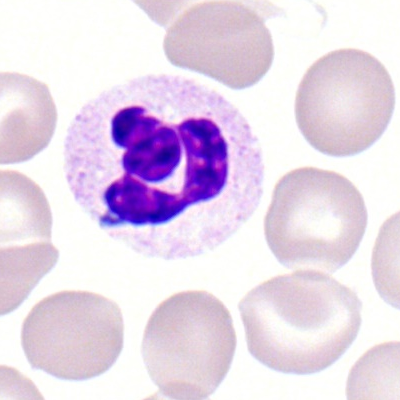
Q: What is shown here?
A: Segmented neutrophil.